Bone marrow aspirate smear
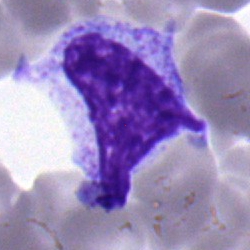Showing a metamyelocyte.